Bone marrow smear: 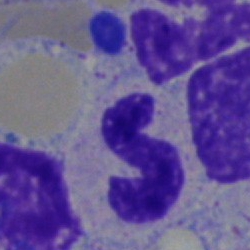
Classification: polymorphonuclear neutrophil.